Bone marrow smear.
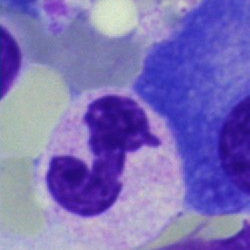
Q: Identify the cell.
A: A polymorphonuclear neutrophil.